Bone marrow aspirate smear — 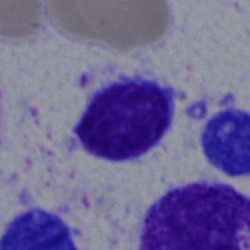

Q: Which cell type is shown here?
A: A lymphocyte.